Bone marrow aspirate smear
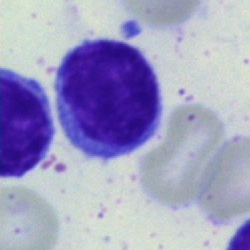

Cell: lymphocyte.